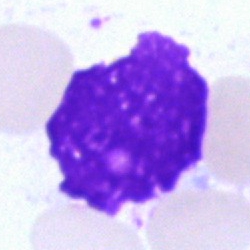 Morphological class: artefact.